Bone marrow smear — 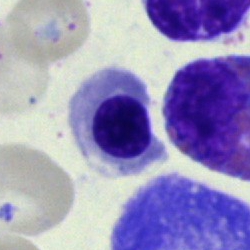 The cell shown is an erythroblast.